Bone marrow smear · brightfield microscopy, 40× oil immersion — 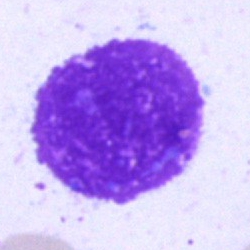This is an artefact.